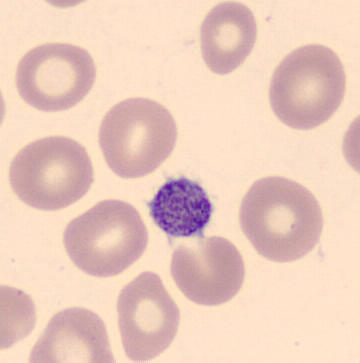

Q: What is this?
A: A platelet.
Acquisition: Peripheral blood smear.